Bone marrow smear
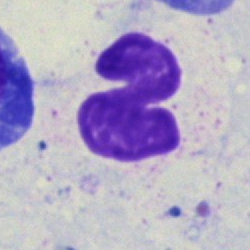 Specimen: bone marrow aspirate smear.
Classification: stab cell.